Peripheral blood smear; 360×363; CellaVision DM96 digital cell image:
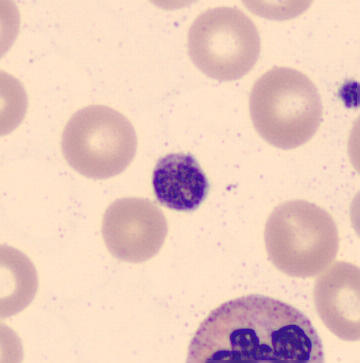
Classification: platelet.